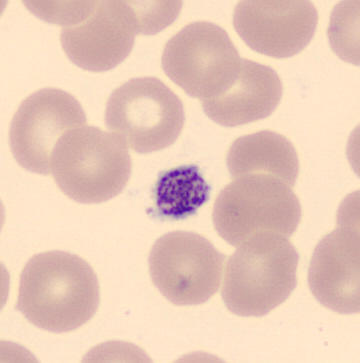 Q: What is shown here?
A: A thrombocyte. Preparation: Peripheral blood film.